Bone marrow smear.
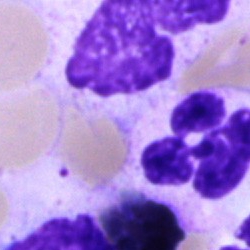
Q: What is the morphological classification of this cell?
A: A segmented neutrophil.